Bone marrow smear:
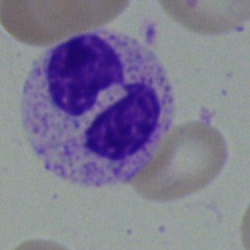

The cell type is segmented neutrophil.